Bone marrow aspirate smear. Field centered on one cell: 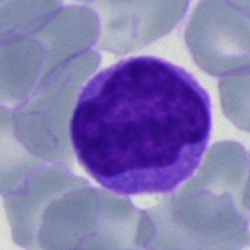 The cell is monocyte.